100× oil immersion · Romanowsky-type stain · peripheral blood smear:
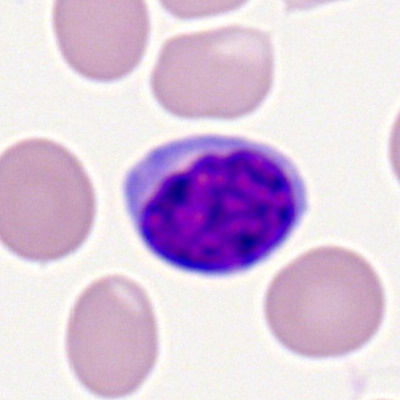

A lymphocyte.